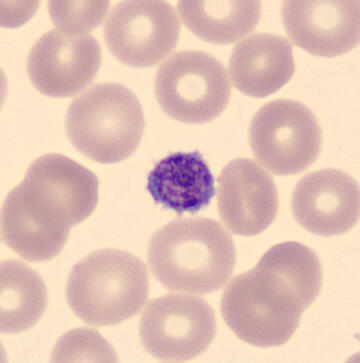

Morphological class: thrombocyte.